Bone marrow aspirate smear: 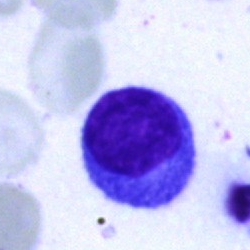

Cell at the center identified as a lymphocyte.